Bone marrow aspirate smear. 250×250 px — 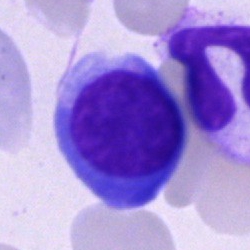
Cell at the center identified as a plasmacyte.